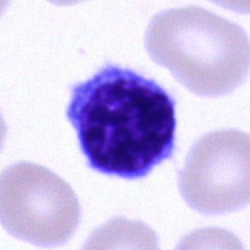

Morphological class = lymphocyte.